Bone marrow smear — 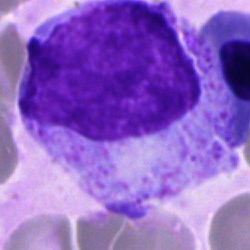
The cell is promyelocyte.